Peripheral blood film; cropped around one cell.
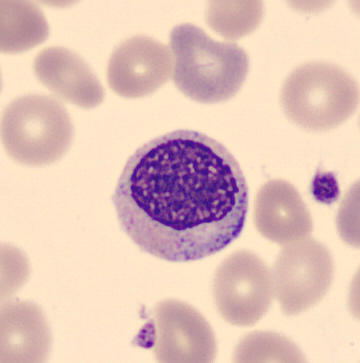
Impression — myelocyte.